Bone marrow smear
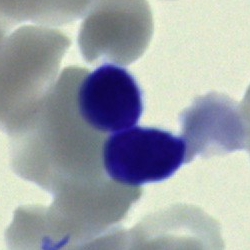 Cell type — lymphocyte.